Bone marrow smear
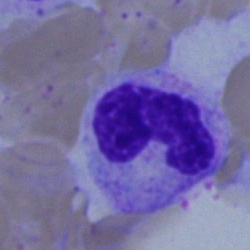 Neutrophil (band).